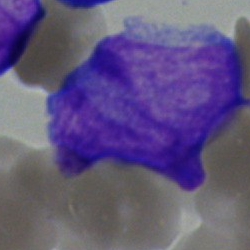

Bone marrow aspirate smear, cell at the center — blast.